Bone marrow aspirate smear; 40× oil immersion.
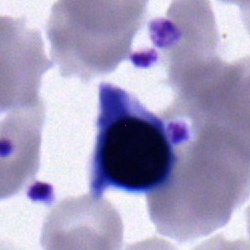

Nucleated red cell.